May-Grünwald-Giemsa stain · bone marrow aspirate smear — 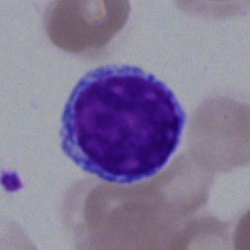This is a lymphocyte.